Bone marrow aspirate smear; 40× objective, oil immersion; 250×250 px — 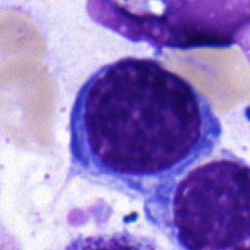 Classification = nucleated red cell.